Bone marrow aspirate smear:
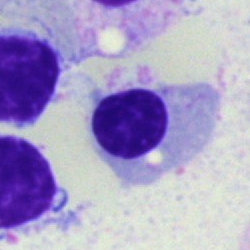
A nucleated red cell.